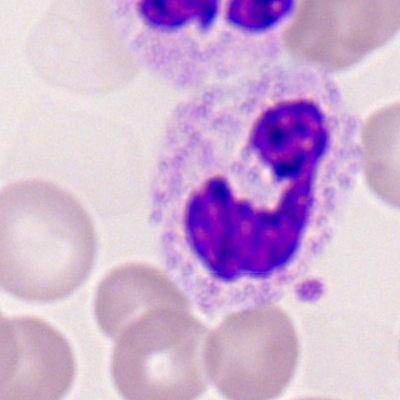Q: What is the morphological classification of this cell?
A: A neutrophil (segmented).